May-Grünwald-Giemsa stain. Bone marrow aspirate smear.
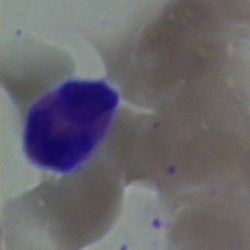 The morphological class is lymphocyte.